Cropped around one cell. Bone marrow aspirate smear: 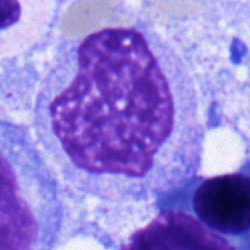
Q: What is the morphological classification of this cell?
A: This is a monocyte.